May-Grünwald-Giemsa stain · brightfield microscopy, 40× oil immersion · bone marrow smear — 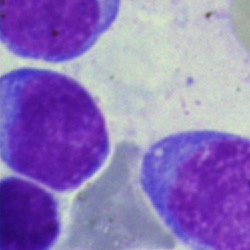

Specimen: bone marrow smear.
Morphological class: lymphocyte.